Bone marrow aspirate smear · 250×250 px: 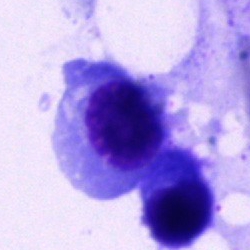
This is a nucleated red blood cell.